Bone marrow smear
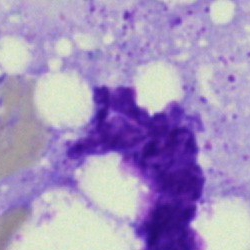Specimen: bone marrow smear.
Classification: artefact.